Brightfield microscopy, 40× oil immersion; bone marrow smear — 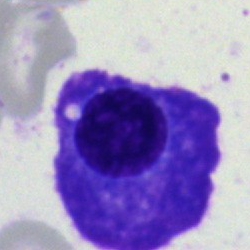

{"cell_type": "plasmacyte"}